Bone marrow smear — 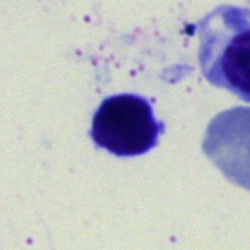 The classification is lymphocyte.